Bone marrow smear:
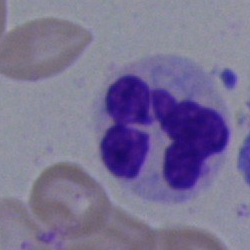Cell at the center identified as a segmented neutrophil.